40× objective, oil immersion; bone marrow smear
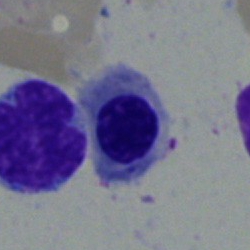

Cell type = erythroblast.